Bone marrow aspirate smear.
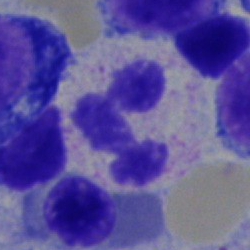Showing a polymorphonuclear neutrophil.